Bone marrow smear — 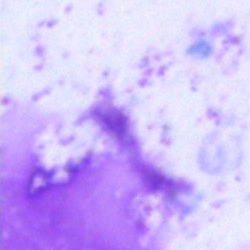Cell type — artefact.